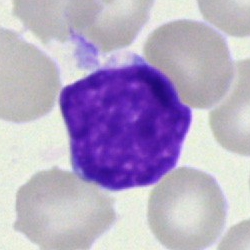
Morphology → blast.